Bone marrow aspirate smear:
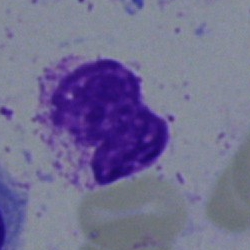 Cell at the center identified as a segmented neutrophil.